Bone marrow smear; field centered on one cell:
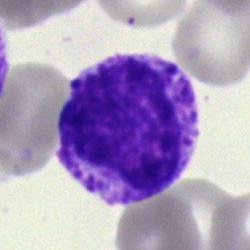

Cell — basophil.